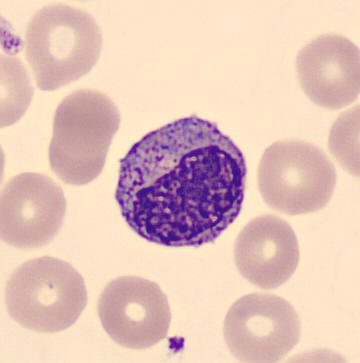 Acquisition: 360 by 363 pixels. Specimen: peripheral blood smear.
Cell: myelocyte.
Lineage: myeloid.